Bone marrow aspirate smear — 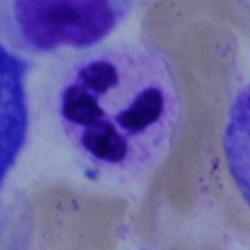

Showing a segmented neutrophil.